Field centered on one cell. Bone marrow smear: 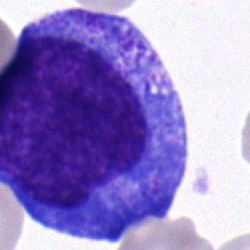 Blast.